Peripheral blood smear:
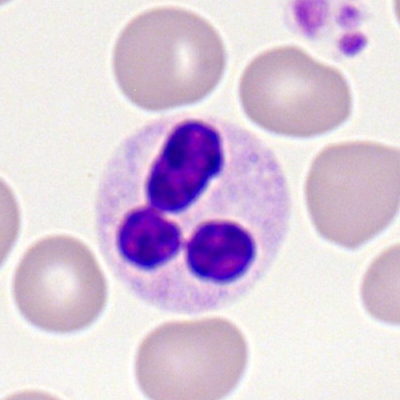

Specimen: peripheral blood smear.
Cell type: neutrophil (segmented).